Bone marrow smear. Field centered on one cell.
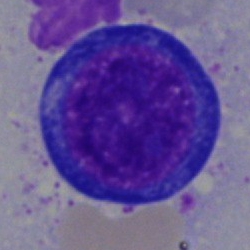 Morphological class — nucleated red blood cell.